Bone marrow smear: 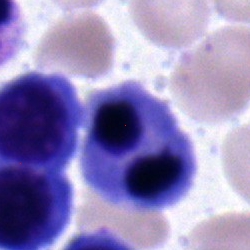
The cell shown is a normoblast.